250 by 250 pixels. Bone marrow smear
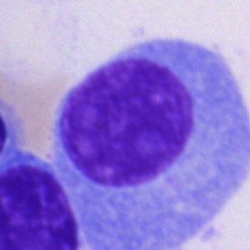

This is a plasma cell.